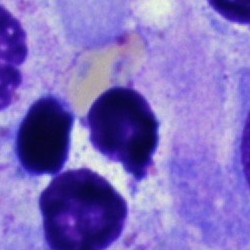 Q: What is shown here?
A: It is an artifact.